Bone marrow aspirate smear: 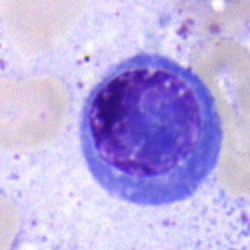Specimen: bone marrow smear.
Morphological class: normoblast.
Lineage: erythroid.